Pappenheim-stained · field centered on one cell · bone marrow smear:
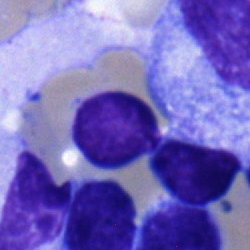

Morphology consistent with a lymphocyte.